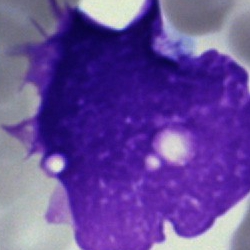Morphology consistent with an artifact.